Bone marrow aspirate smear — 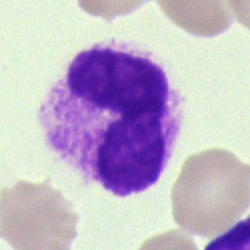

The morphological class is band neutrophil.